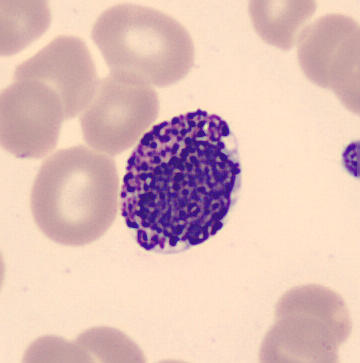
Specimen: peripheral blood film.
Cell: basophil.
Lineage: myeloid.